Single-cell crop; bone marrow aspirate smear; May-Grünwald-Giemsa/Pappenheim stain:
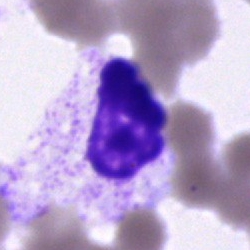Q: What is shown here?
A: This is an artefact.